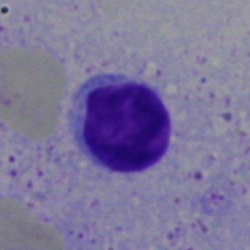Morphology → lymphocyte.